Single-cell crop · 250 by 250 pixels · bone marrow smear
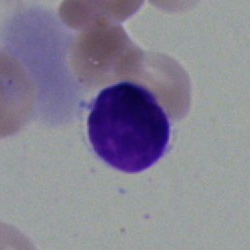 The cell type is lymphocyte.